Peripheral blood film: 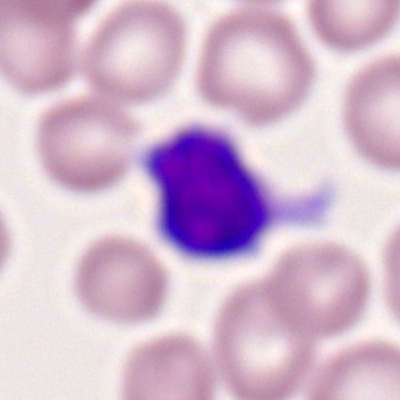
Q: What is shown here?
A: A typical lymphocyte.